Bone marrow aspirate smear · 250 by 250 pixels:
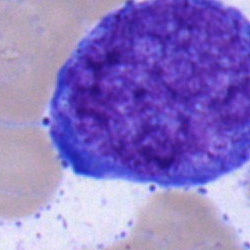 {"cell_type": "blast cell"}